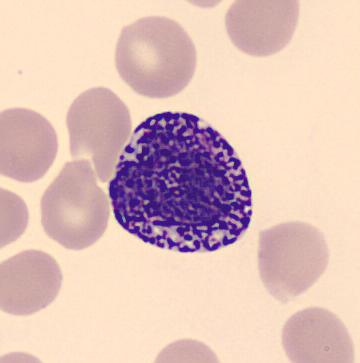Image: Single-cell crop. May Grünwald-Giemsa stain.
Specimen: peripheral blood film.
Morphological class: basophil.